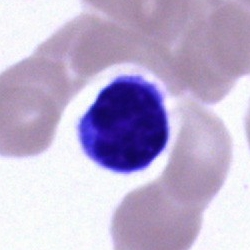{"cell_type": "lymphocyte", "lineage": "lymphoid"}